Bone marrow smear
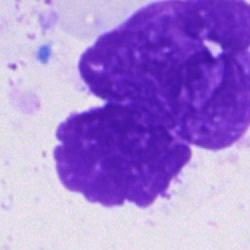 Q: What is shown here?
A: This is an artefact.